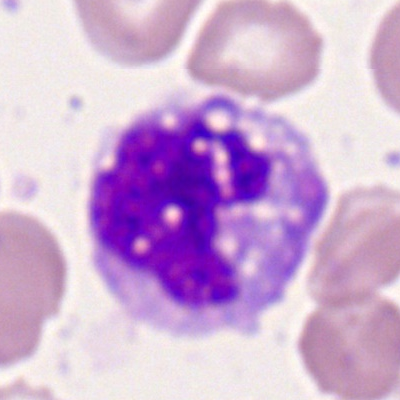 Monocyte.